Bone marrow aspirate smear: 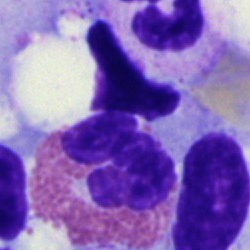 {"cell_type": "eosinophilic granulocyte"}